Bone marrow smear.
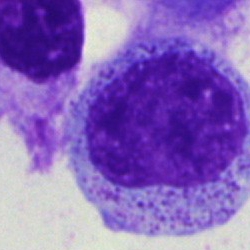
The cell type is promyelocyte.